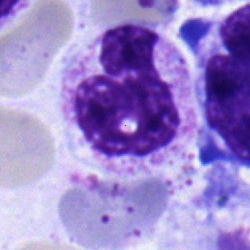Q: What is shown here?
A: A band-form neutrophil.